Bone marrow smear: 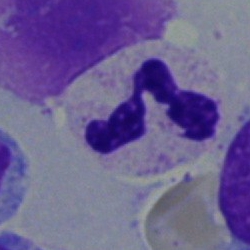 Q: Identify the cell.
A: A polymorphonuclear neutrophil.